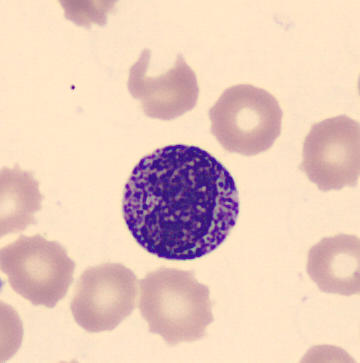

Impression — metamyelocyte.